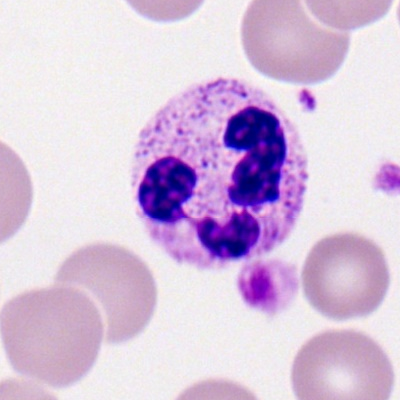 Impression → segmented neutrophil.